Bone marrow aspirate smear — 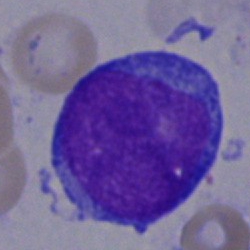A blast.